Bone marrow aspirate smear. Cropped around one cell.
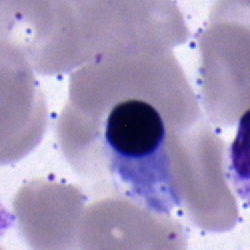 The cell type is erythroblast.